Bone marrow smear:
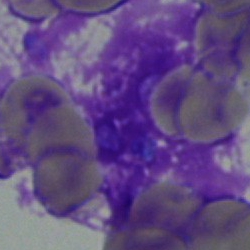
Morphology consistent with an artefact.